Bone marrow smear: 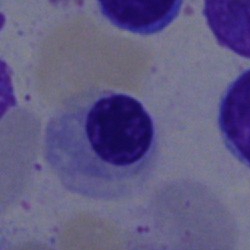Specimen: bone marrow aspirate smear.
Classification: nucleated red cell.
Lineage: erythroid.